Bone marrow smear
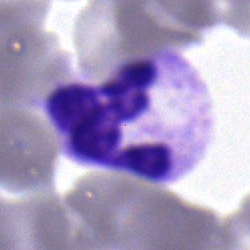

Q: What type of cell is this?
A: It is a neutrophil (segmented).